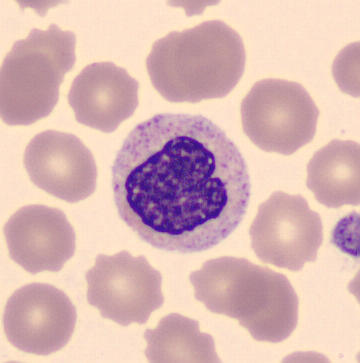 Morphology → metamyelocyte.